Bone marrow aspirate smear:
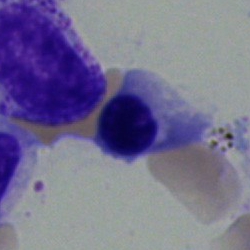The cell shown is a normoblast.